40× oil immersion. Bone marrow aspirate smear — 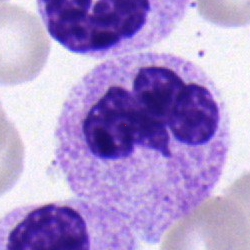Q: Identify the cell.
A: It is a segmented neutrophil.